Bone marrow aspirate smear — 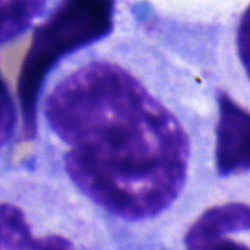

Cell at the center identified as a metamyelocyte.